Bone marrow smear — 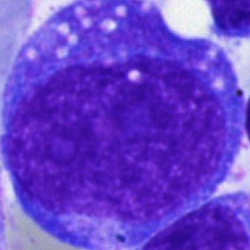Cell at the center identified as a blast.